Bone marrow aspirate smear; May-Grünwald-Giemsa stain — 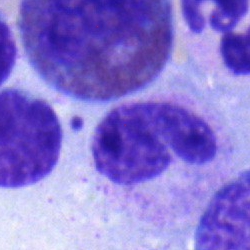 Classification = band-form neutrophil.